Bone marrow aspirate smear; field centered on one cell; 40× oil immersion — 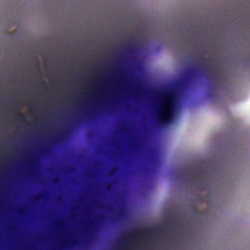Q: What is shown here?
A: An artefact.